May-Grünwald-Giemsa/Pappenheim stain. Bone marrow aspirate smear. Field centered on one cell: 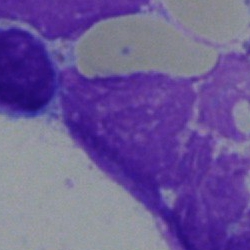

{"cell_type": "artefact"}